Bone marrow aspirate smear
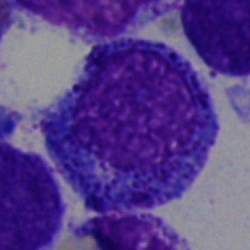 Classification — progranulocyte.